Cropped around one cell · bone marrow smear.
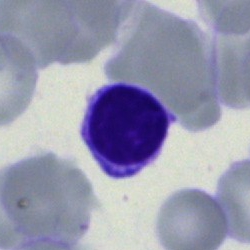 Q: What is the morphological classification of this cell?
A: A lymphocyte.